Peripheral blood smear.
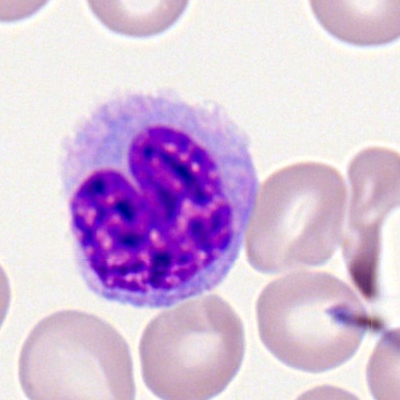Monocyte.